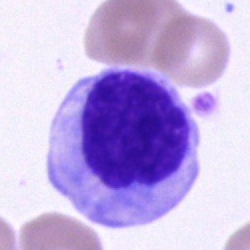

An unidentifiable cell.